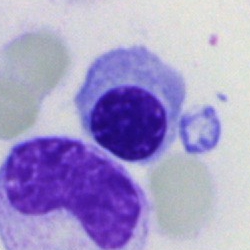
Cell type = erythroblast.